MGG-stained · 40× objective, oil immersion · bone marrow aspirate smear: 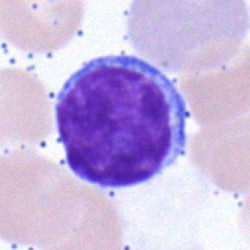Lymphocyte.